Field centered on one cell; bone marrow smear; 250×250.
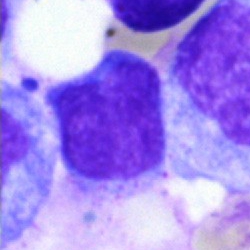

The morphological class is lymphocyte.